Cropped around one cell; 250×250; bone marrow aspirate smear — 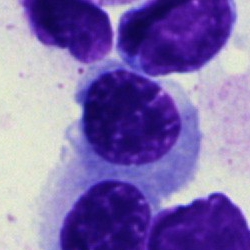

{"cell_type": "normoblast"}